May-Grünwald-Giemsa stain · bone marrow aspirate smear:
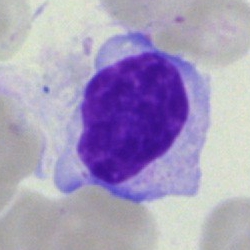
{"cell_type": "lymphocyte", "lineage": "lymphoid"}